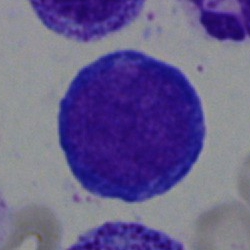Q: What type of cell is this?
A: Pronormoblast.